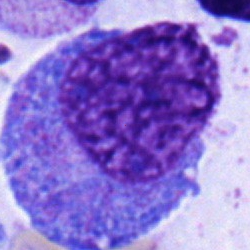

Classification — promyelocyte.